Bone marrow smear:
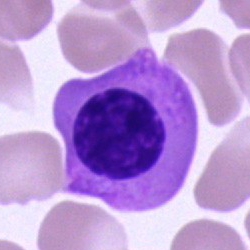

Specimen: bone marrow smear.
Classification: erythroblast.
Lineage: erythroid.